Bone marrow aspirate smear · 250 by 250 pixels: 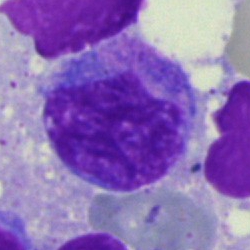
The cell is monocyte.